Bone marrow smear — 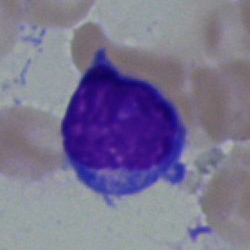

Q: What cell is this?
A: It is a blast.